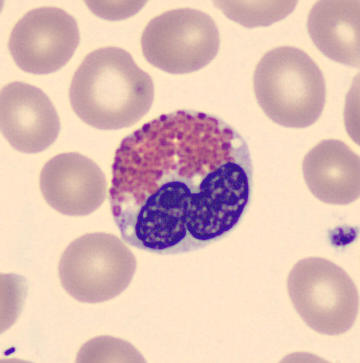
Morphological class — eosinophilic granulocyte.

Cropped around one cell · peripheral blood film · 360 by 363 pixels.